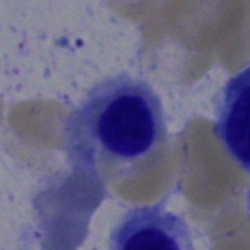
{"cell_type": "erythroblast", "lineage": "erythroid"}